Peripheral blood smear · image size 400×400:
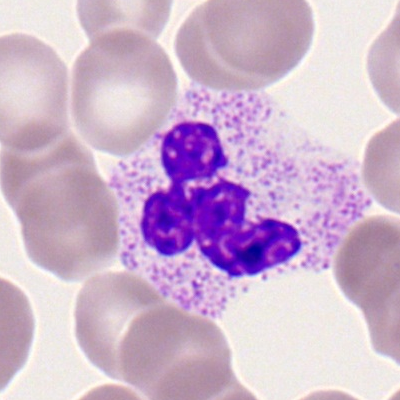 Impression — polymorphonuclear neutrophil.